Bone marrow smear
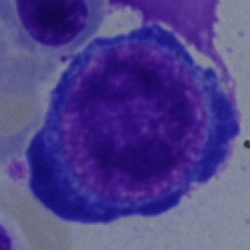

Cell = nucleated red cell.